Bone marrow smear — 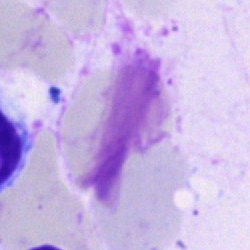

Showing an artifact.